Bone marrow smear · MGG-stained.
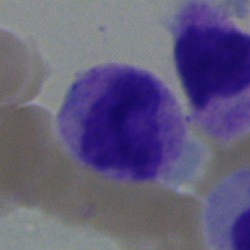
The cell shown is a polymorphonuclear neutrophil.